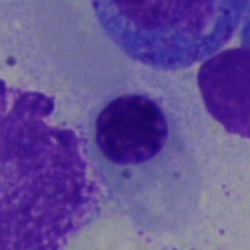
Showing a nucleated red cell.